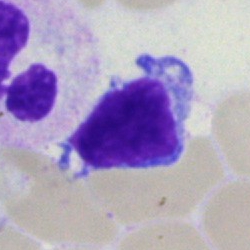
A lymphocyte on a bone marrow smear.